Bone marrow aspirate smear:
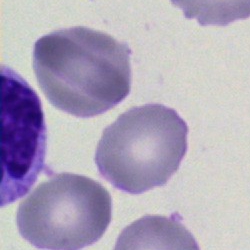
Showing an artefact.